Bone marrow smear.
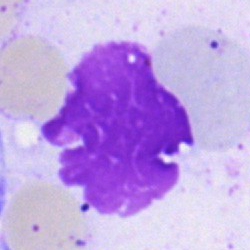Cell: artefact.